Bone marrow smear: 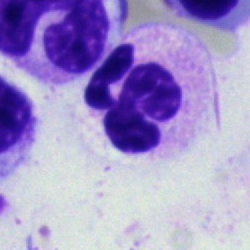The cell shown is a polymorphonuclear neutrophil.